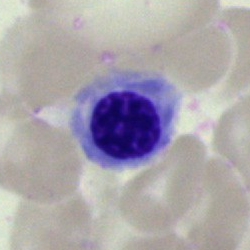

A nucleated red cell.